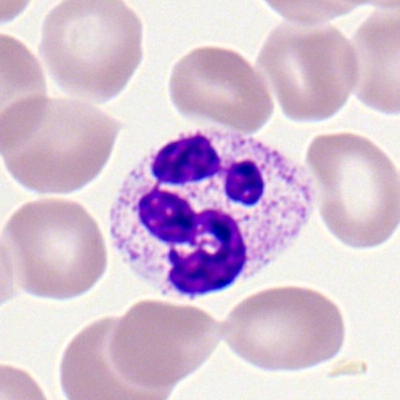

{"cell_type": "segmented neutrophil"}